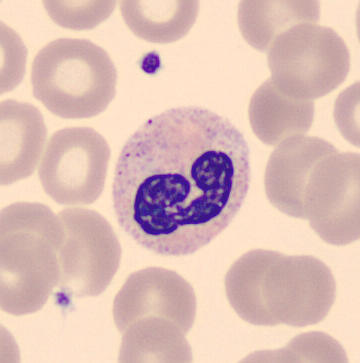

Specimen: peripheral blood smear.
Cell type: band neutrophil.